Bone marrow smear · MGG-stained.
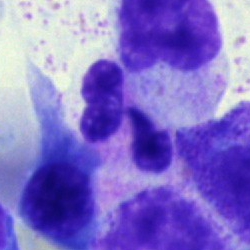Impression → segmented neutrophil.